Bone marrow smear: 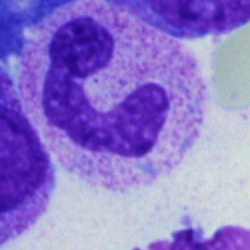 Morphology → polymorphonuclear neutrophil.